Peripheral blood smear · brightfield, 100× oil-immersion objective.
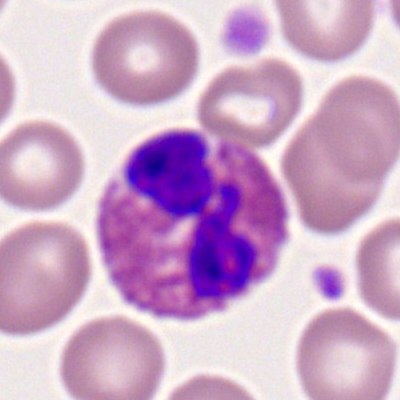
Impression — eosinophilic granulocyte.